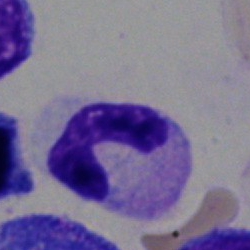Morphological class — stab cell.